Bone marrow smear: 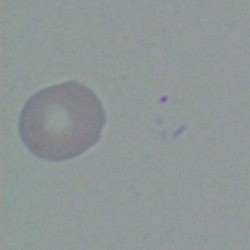Showing an unidentifiable cell.